Bone marrow aspirate smear · May-Grünwald-Giemsa stain.
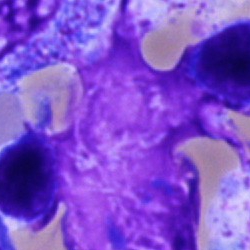 Specimen: bone marrow smear.
Cell type: artefact.